Image size 250×250; bone marrow smear: 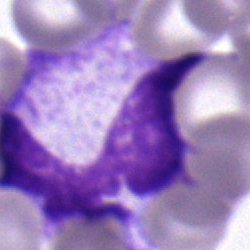
Cell at the center identified as a polymorphonuclear neutrophil.